Bone marrow smear.
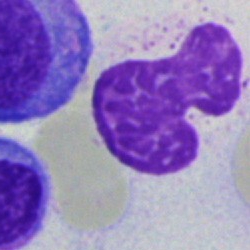Classification: artefact.